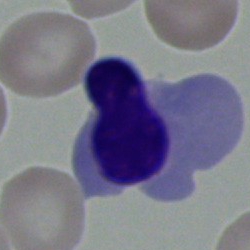Morphological class — normoblast.